Pappenheim-stained. Bone marrow aspirate smear:
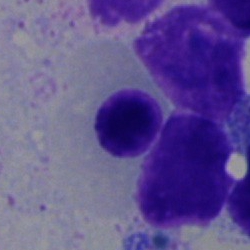

Impression — normoblast.